Bone marrow smear — 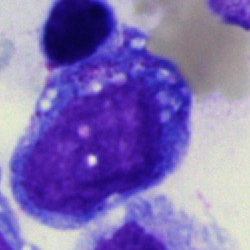

Q: What cell is this?
A: Lymphocyte.